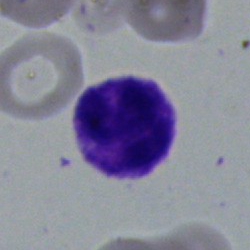Classification = neutrophil (segmented).